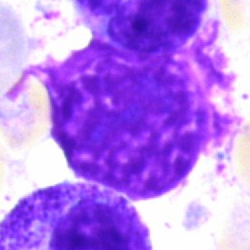
Impression — artefact.